Bone marrow aspirate smear
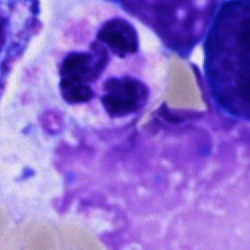
Cell type = polymorphonuclear neutrophil.